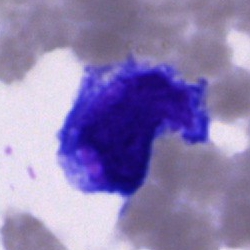Q: What type of cell is this?
A: A blast.